Bone marrow smear; brightfield microscopy, 40× oil immersion — 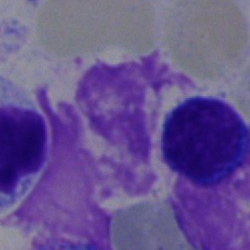Cell at the center identified as a lymphocyte.